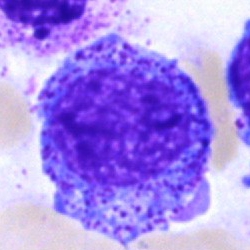

Specimen: bone marrow smear.
Cell: promyelocyte.